Bone marrow aspirate smear · MGG-stained · cell of interest centered in the field: 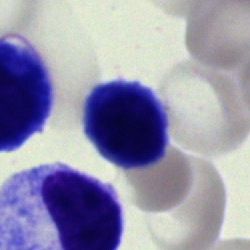
Morphological class: lymphocyte.